Bone marrow smear · 40× oil immersion: 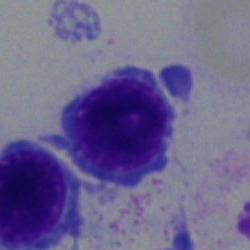Showing a nucleated red cell.